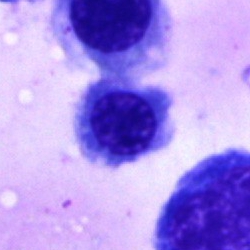 Morphology — nucleated red cell.